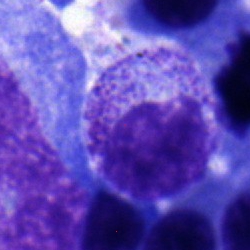
Specimen: bone marrow smear.
Morphological class: myelocyte.
Lineage: myeloid.